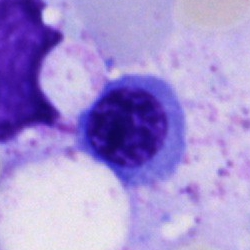 Bone marrow aspirate smear, cell at the center — blast.